Bone marrow aspirate smear — 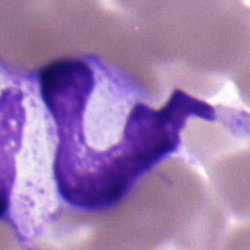

Morphology — polymorphonuclear neutrophil.